Peripheral blood smear
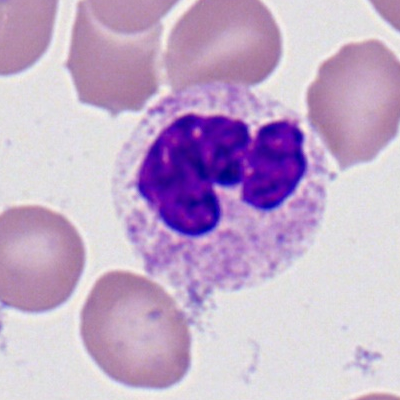Impression → segmented neutrophil.